Bone marrow smear
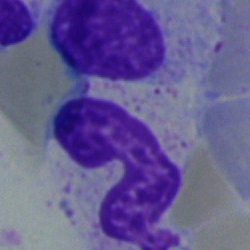
Morphology — stab cell.